250×250 px · brightfield microscopy, 40× oil immersion · bone marrow smear:
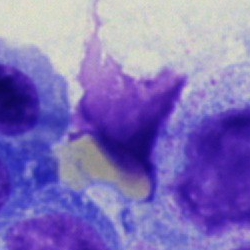Impression → artefact.